Romanowsky stain. Peripheral blood film:
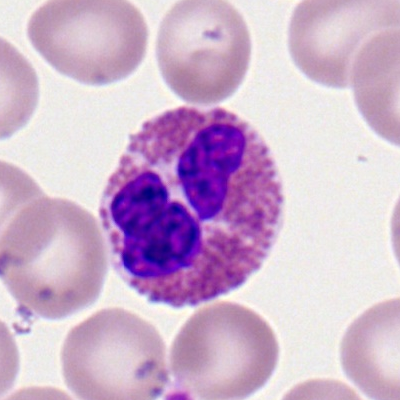Q: What is shown here?
A: Eosinophilic granulocyte.